250×250. Bone marrow aspirate smear. Cell of interest centered in the field:
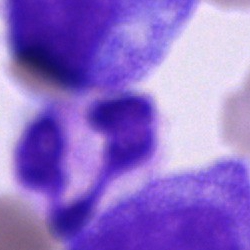 Specimen: bone marrow aspirate smear.
Cell type: neutrophil (segmented).
Lineage: myeloid.